250 by 250 pixels. Brightfield, 40× oil-immersion objective. Bone marrow aspirate smear — 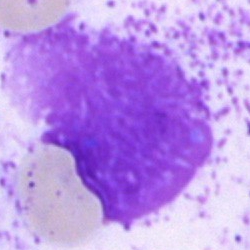 The cell shown is an artefact.